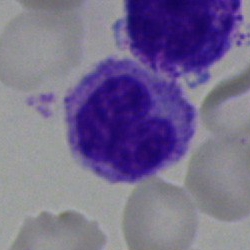
An unidentifiable cell on a bone marrow smear.